Bone marrow aspirate smear · 250×250 px:
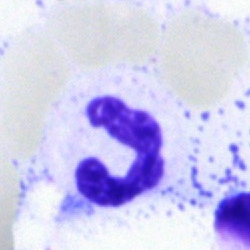
Cell at the center identified as a segmented neutrophil.